Bone marrow smear: 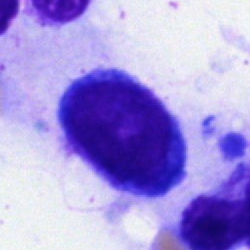Cell type = lymphocyte.